Bone marrow aspirate smear:
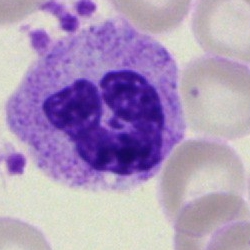
Morphological class: polymorphonuclear neutrophil.